Bone marrow smear; cropped around one cell — 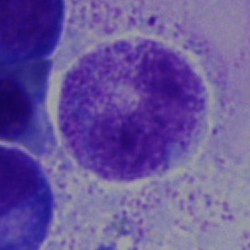This is a band neutrophil.